Peripheral blood smear; Romanowsky-type stain; field centered on one cell
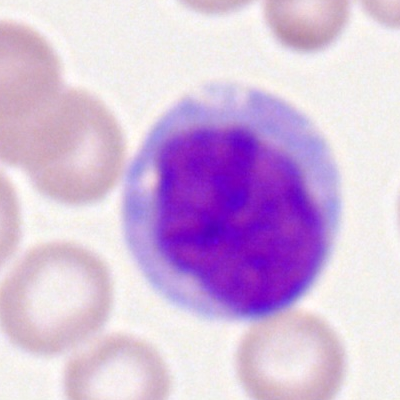
A monocyte.